Bone marrow aspirate smear:
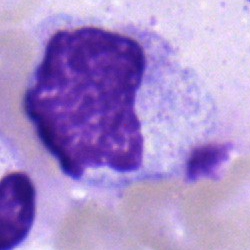
Morphological class = metamyelocyte.